Cell of interest centered in the field · bone marrow smear:
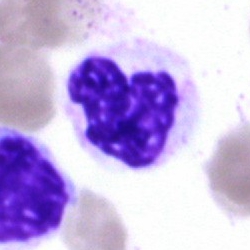
The cell is segmented neutrophil.